400×400; peripheral blood film; brightfield, 100× oil-immersion objective:
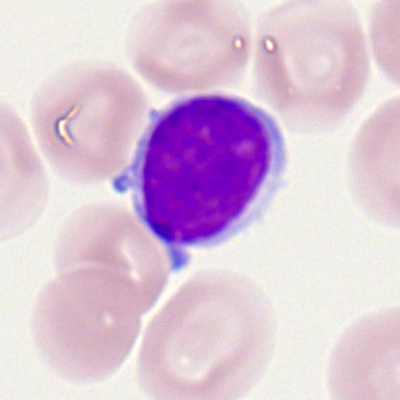
Showing a lymphocyte.